250×250; bone marrow smear.
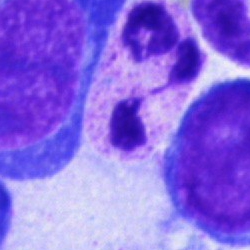Specimen: bone marrow smear.
Cell type: polymorphonuclear neutrophil.